Bone marrow smear; image size 250×250: 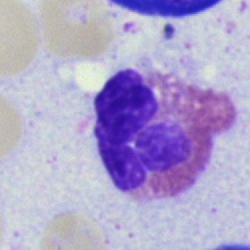Showing an eosinophil.